Bone marrow aspirate smear; 250×250:
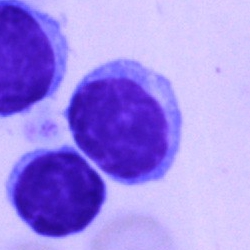

Specimen: bone marrow aspirate smear.
Cell type: lymphocyte.
Lineage: lymphoid.